Bone marrow smear; May-Grünwald-Giemsa/Pappenheim stain:
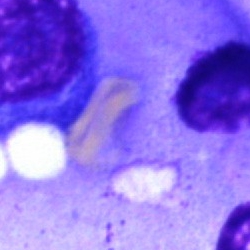

Showing an artefact.